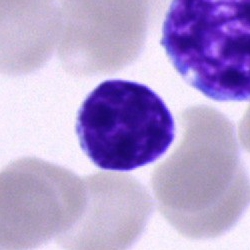
Morphological class = lymphocyte.